Peripheral blood smear. Field centered on one cell
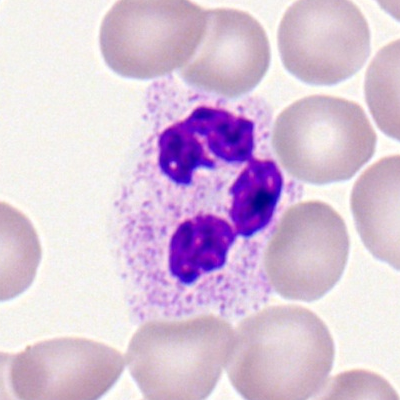

Impression → neutrophil (segmented).